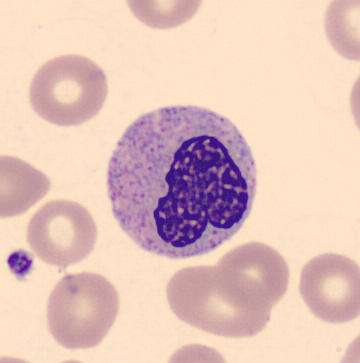Specimen: peripheral blood film.
Cell: metamyelocyte.